Bone marrow aspirate smear
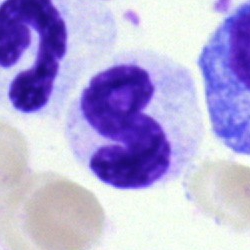

A neutrophil (band).